100× oil immersion. Peripheral blood smear: 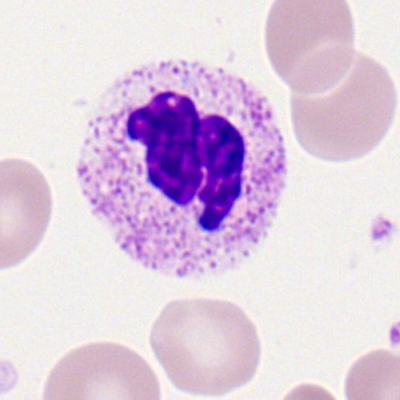Q: What type of cell is this?
A: Polymorphonuclear neutrophil.